Bone marrow aspirate smear.
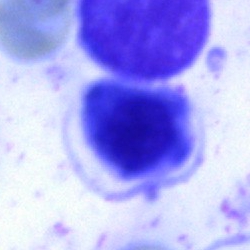
Morphological class — unidentifiable cell.